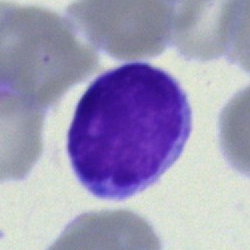Specimen: bone marrow aspirate smear.
Morphological class: lymphocyte.
Lineage: lymphoid.